MGG stain · peripheral blood film · 360×363 — 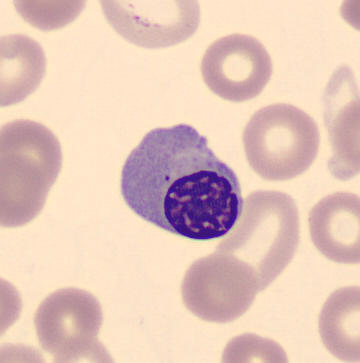 Cell: erythroblast.